Bone marrow smear.
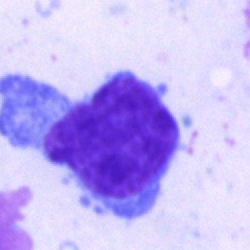

Q: What is the morphological classification of this cell?
A: A lymphocyte.